Bone marrow aspirate smear
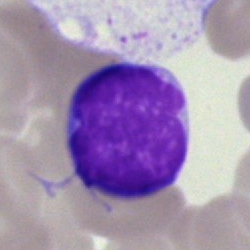
Q: What is shown here?
A: Lymphocyte.